Brightfield microscopy, 40× oil immersion; bone marrow aspirate smear; 250×250 px.
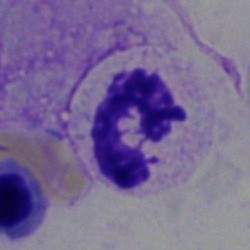
The morphological class is polymorphonuclear neutrophil.